Bone marrow smear. May-Grünwald-Giemsa stain. 250 by 250 pixels.
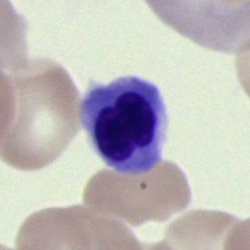
Classification: erythroblast.